Bone marrow aspirate smear: 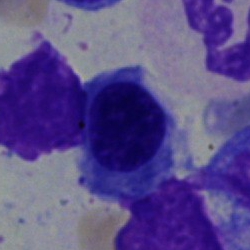
A nucleated red cell.